Bone marrow smear; 40× objective, oil immersion — 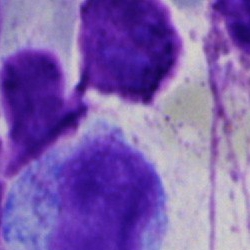
Classification: artifact.